Bone marrow aspirate smear — 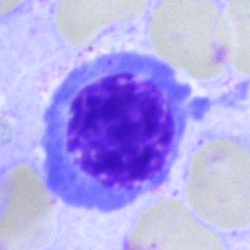

This is an erythroblast.